Cell of interest centered in the field. 40× oil immersion. Bone marrow aspirate smear:
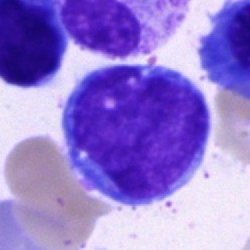 Q: What cell is this?
A: It is a blast cell.